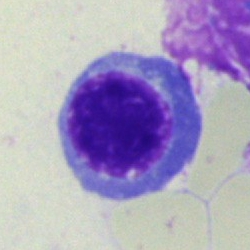
The cell shown is an erythroblast.